Bone marrow smear. May-Grünwald-Giemsa/Pappenheim stain: 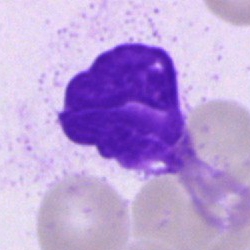 Cell at the center identified as an artefact.